Bone marrow aspirate smear. Single-cell crop:
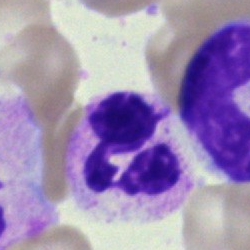
The cell shown is a neutrophil (segmented).